Bone marrow aspirate smear; 250 by 250 pixels; field centered on one cell — 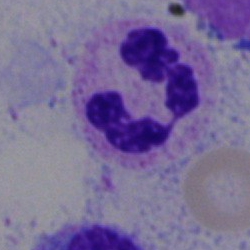Cell: segmented neutrophil.